Bone marrow smear · 40× oil immersion — 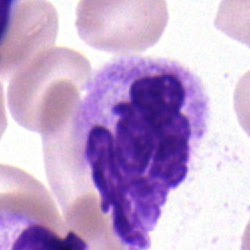
Specimen: bone marrow smear.
Cell type: neutrophil (segmented).
Lineage: myeloid.